Bone marrow smear: 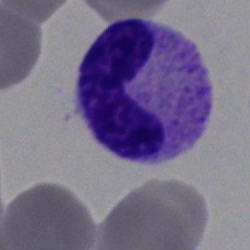Cell = band-form neutrophil.